May-Grünwald-Giemsa stain; 250×250 px; bone marrow aspirate smear:
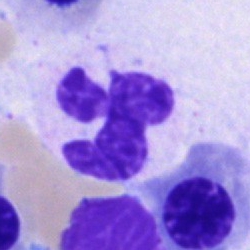

Impression → neutrophil (segmented).